Bone marrow aspirate smear
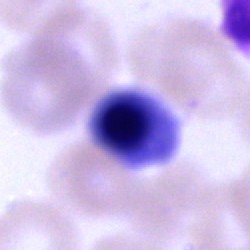
Cell at the center identified as a normoblast.